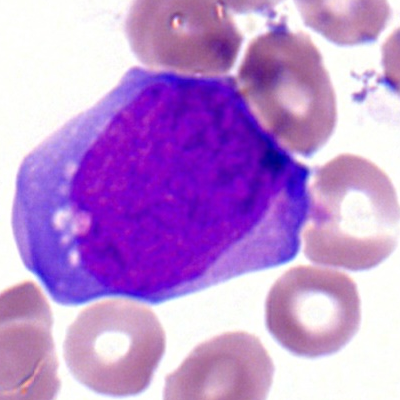
Showing a myeloblast.